Cell of interest centered in the field · peripheral blood smear: 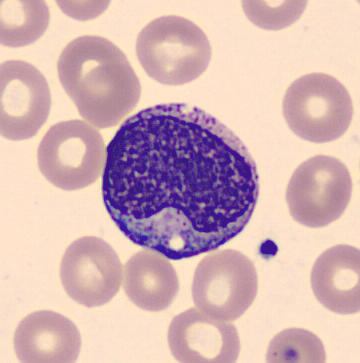 Classification — metamyelocyte.